Bone marrow aspirate smear · MGG-stained
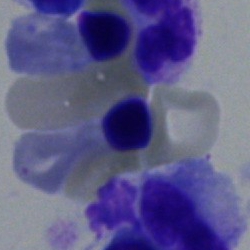

Morphology consistent with a nucleated red blood cell.